Bone marrow smear: 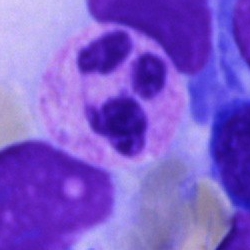
{"cell_type": "segmented neutrophil", "lineage": "myeloid"}